Bone marrow smear: 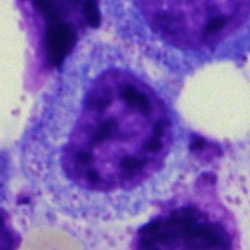
Specimen: bone marrow smear.
Cell: myelocyte.